Peripheral blood film · 400×400 px · Romanowsky-stained
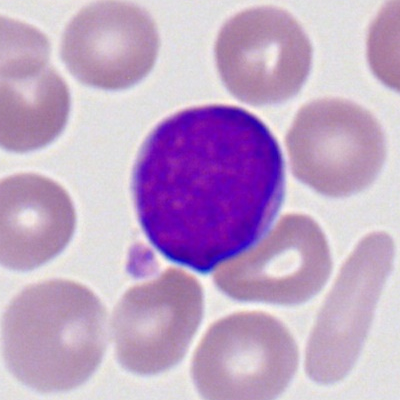 The classification is myeloblast.